Bone marrow aspirate smear — 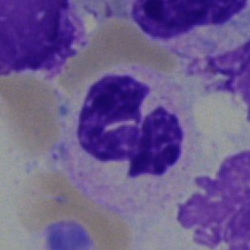{"cell_type": "segmented neutrophil", "lineage": "myeloid"}